Bone marrow smear · single-cell crop:
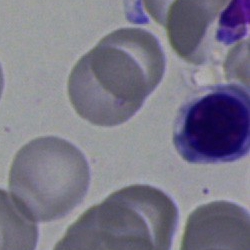 The cell is erythroblast.